40× objective, oil immersion; bone marrow smear — 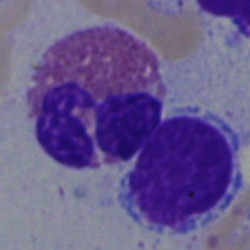

Impression — eosinophilic granulocyte.